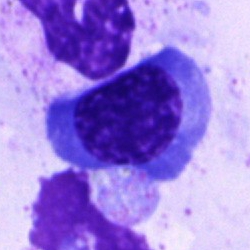

Morphology — normoblast.